Bone marrow aspirate smear:
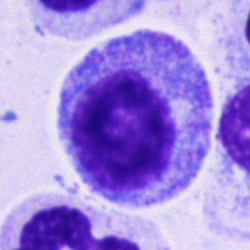

Cell at the center identified as a promyelocyte.